250×250 · bone marrow smear · May-Grünwald-Giemsa stain
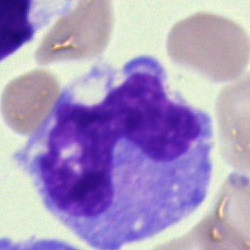Q: What is the morphological classification of this cell?
A: It is a monocyte.